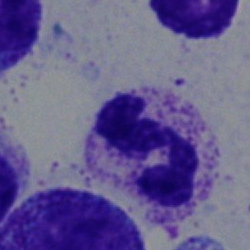

Cell type — segmented neutrophil.